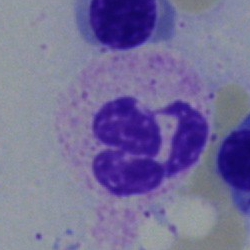A neutrophil (segmented) on a bone marrow smear.